Bone marrow smear:
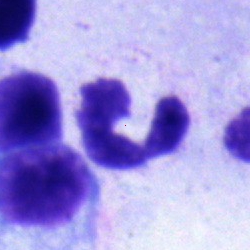

Cell at the center identified as a lymphocyte.